Bone marrow aspirate smear. 40× oil immersion. May-Grünwald-Giemsa/Pappenheim stain: 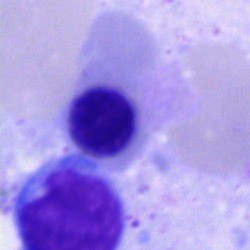 Morphological class — nucleated red cell.